Bone marrow aspirate smear:
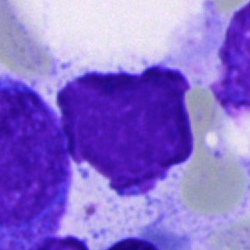 Cell type: artifact.